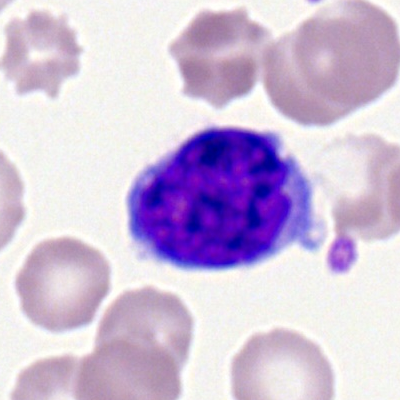

Lymphocyte.